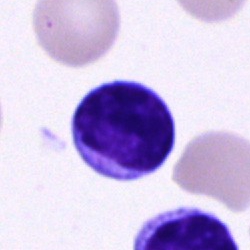

Cell at the center identified as a lymphocyte.